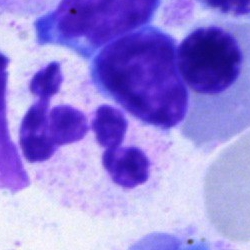
The cell is segmented neutrophil.